Bone marrow smear
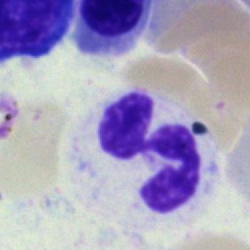A neutrophil (segmented).